Bone marrow smear.
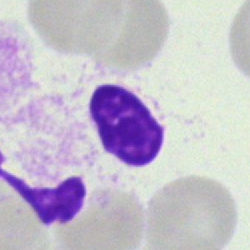

Impression → artifact.